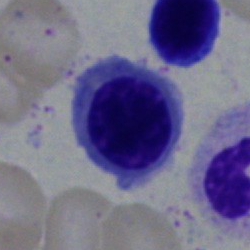 A nucleated red blood cell.